Peripheral blood film · 400×400 px · cropped around one cell
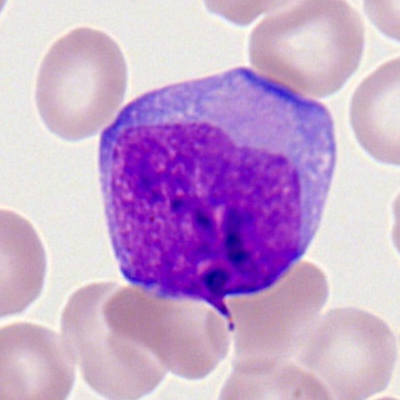

Morphology → myeloid blast.